MGG-stained. Image size 250×250. Bone marrow smear: 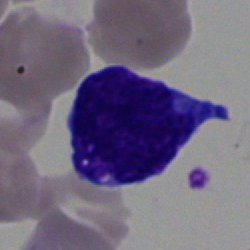

Blast.